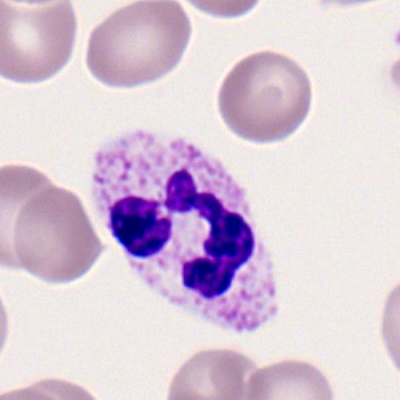

Impression → neutrophil (segmented).